Bone marrow aspirate smear — 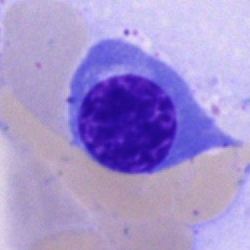A nucleated red cell.